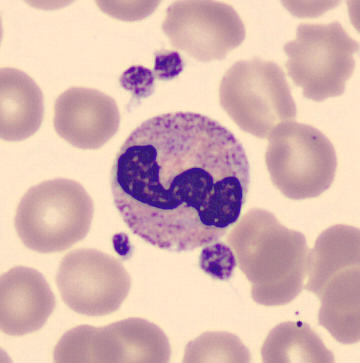

360×363. CellaVision DM96. Peripheral blood film.

Morphological class: band-form neutrophil.